250×250 · bone marrow smear — 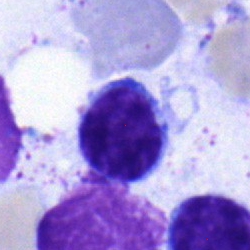

The morphological class is lymphocyte.